250×250 px. Bone marrow smear — 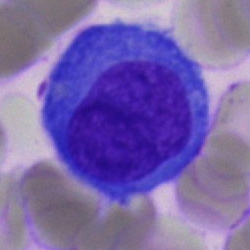

Specimen: bone marrow smear.
Cell type: blast cell.